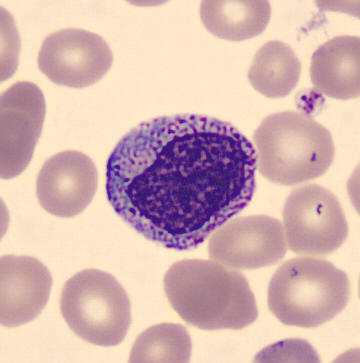

Impression — myelocyte. Acquisition: Peripheral blood smear · field centered on one cell · automated cell imaging (CellaVision DM96).